100× oil immersion; peripheral blood film — 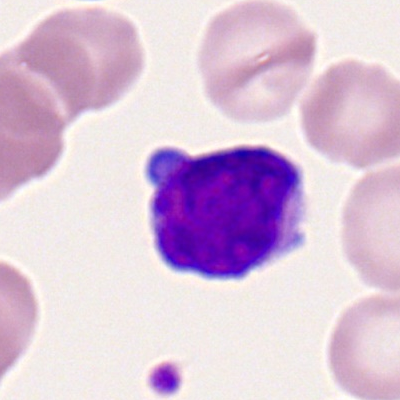

The cell shown is a typical lymphocyte.